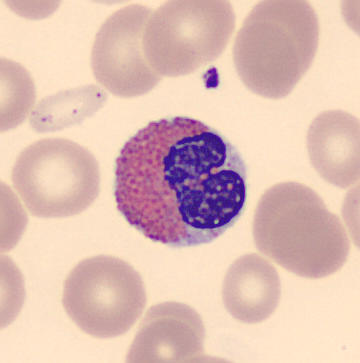 Morphology consistent with an eosinophil.